Cropped around one cell. Brightfield, 40× oil-immersion objective. Bone marrow smear: 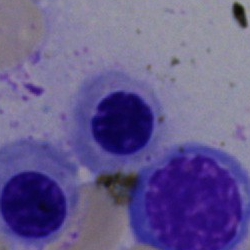

Cell = nucleated red blood cell.